Peripheral blood smear.
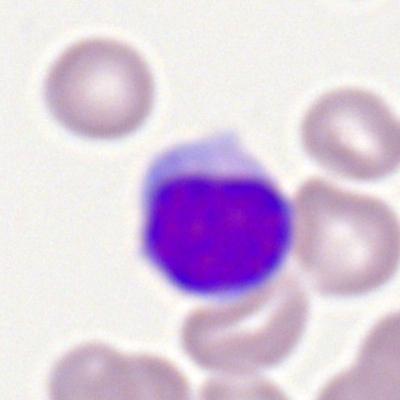

Classification: typical lymphocyte.